Bone marrow aspirate smear: 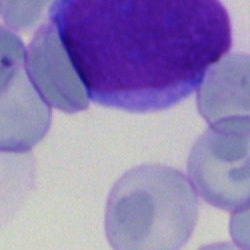

Cell at the center identified as a blast.